Bone marrow smear; May-Grünwald-Giemsa/Pappenheim stain.
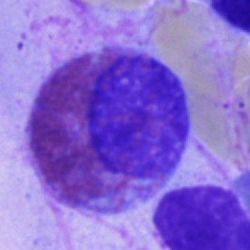 Q: What is shown here?
A: Eosinophilic granulocyte.